Bone marrow aspirate smear · May-Grünwald-Giemsa stain · cell of interest centered in the field — 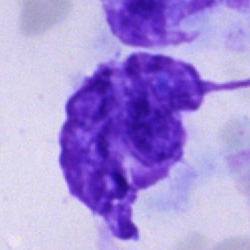

Cell type = artefact.